Bone marrow smear: 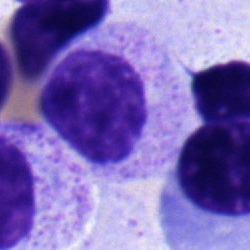 Cell = myelocyte.